Bone marrow aspirate smear.
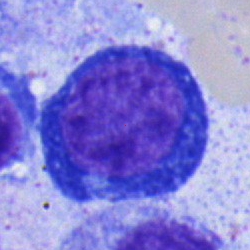 Q: What is shown here?
A: This is a nucleated red cell.